Bone marrow aspirate smear · field centered on one cell · 250×250:
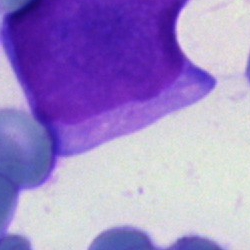 Q: Identify the cell.
A: A blast.